Bone marrow smear. Brightfield microscopy, 40× oil immersion: 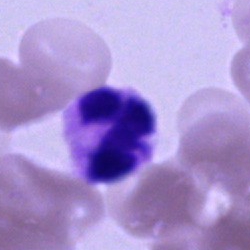

Cell type: polymorphonuclear neutrophil.